Bone marrow smear. Single-cell crop. 250 by 250 pixels.
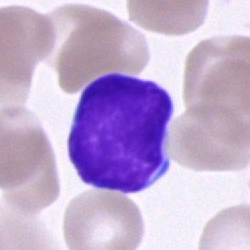Cell type — lymphocyte.